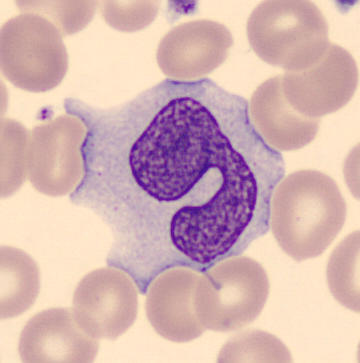 Peripheral blood smear.

The classification is monocyte.